250 by 250 pixels; bone marrow smear; 40× oil immersion:
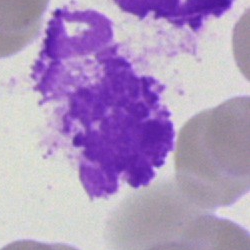 The morphological class is artifact.